Bone marrow smear: 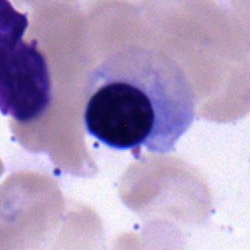
Cell at the center identified as a normoblast.